MGG-stained; bone marrow smear:
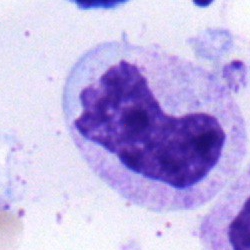 Classification: band neutrophil.